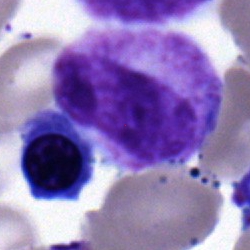 Q: Which cell type is shown here?
A: A metamyelocyte.